Bone marrow smear; field centered on one cell:
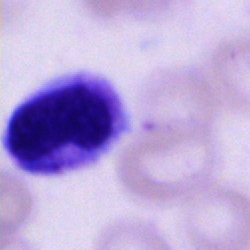Morphology consistent with an unidentifiable cell.